Bone marrow smear · single-cell crop.
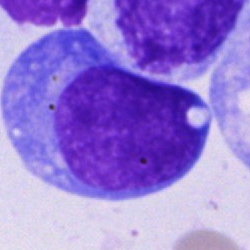 The morphological class is blast.